250 by 250 pixels; bone marrow aspirate smear.
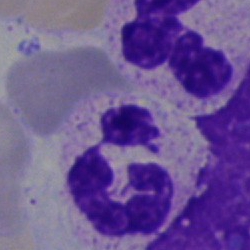
Cell type = polymorphonuclear neutrophil.